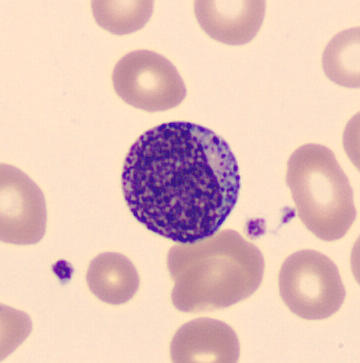Q: What cell is this?
A: It is a myelocyte.